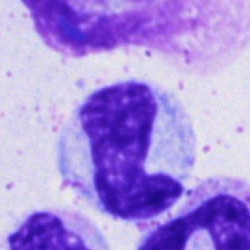 Cell type: neutrophil (band).